CellaVision DM96 digital cell image; peripheral blood film — 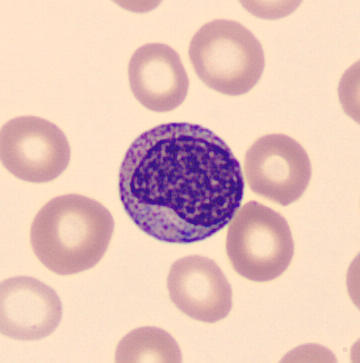

Cell at the center identified as a myelocyte.